Image size 250×250. Bone marrow smear — 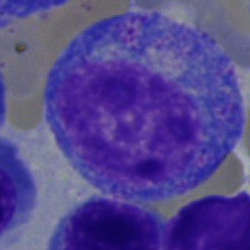 Cell: promyelocyte.